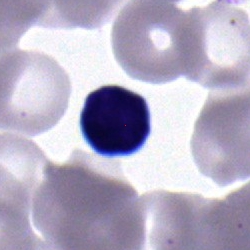

This is a lymphocyte.